Bone marrow aspirate smear: 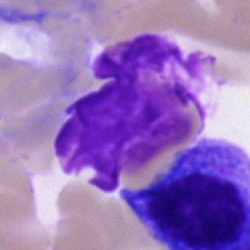The cell shown is an artifact.